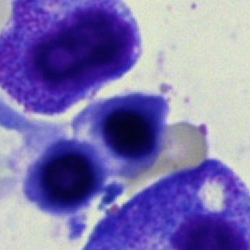

This is a nucleated red blood cell.